Bone marrow smear; May-Grünwald-Giemsa/Pappenheim stain; 40× oil immersion.
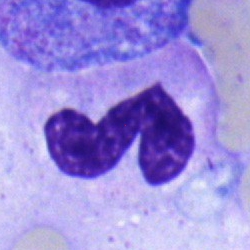 Showing a neutrophil (band).